Bone marrow smear:
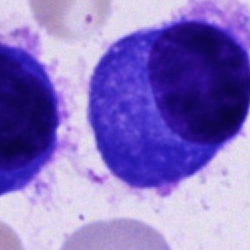 Q: What is the morphological classification of this cell?
A: A plasma cell.